Bone marrow aspirate smear; field centered on one cell.
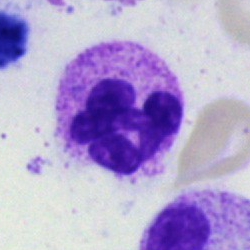This is a neutrophil (segmented).